Bone marrow smear:
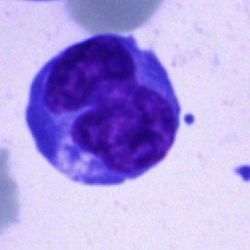
{"cell_type": "blast cell"}